Bone marrow smear:
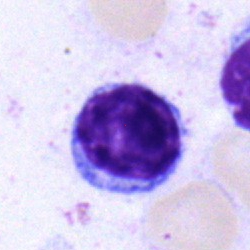

This is a lymphocyte.